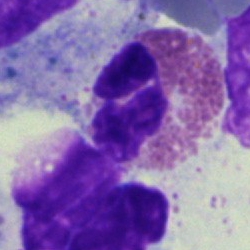

Cell type = eosinophilic granulocyte.